Bone marrow smear.
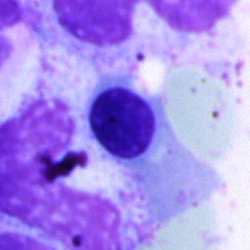Cell type: nucleated red cell.